Bone marrow aspirate smear · 40× oil immersion.
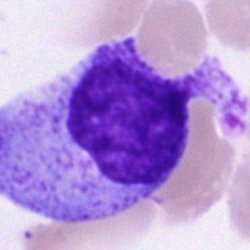 Impression — progranulocyte.